Bone marrow aspirate smear
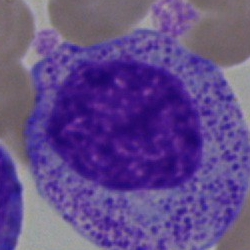

Specimen: bone marrow aspirate smear.
Cell type: progranulocyte.